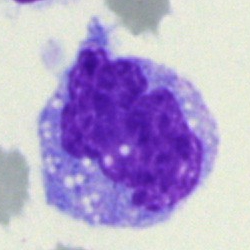
Classification: monocyte.